Bone marrow smear. 250 by 250 pixels
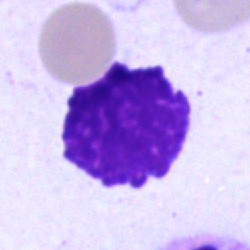

Q: What is shown here?
A: An artefact.